Bone marrow aspirate smear · image size 250×250:
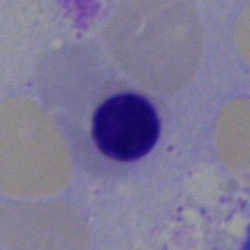
Specimen: bone marrow aspirate smear.
Cell type: normoblast.